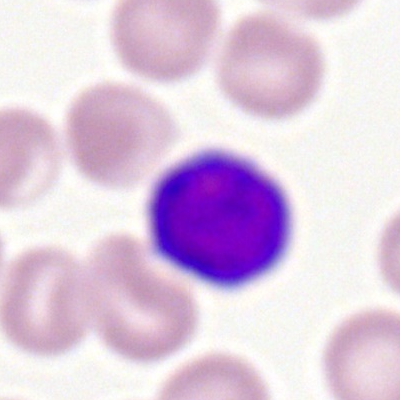

Impression — typical lymphocyte.